Peripheral blood smear · cell of interest centered in the field.
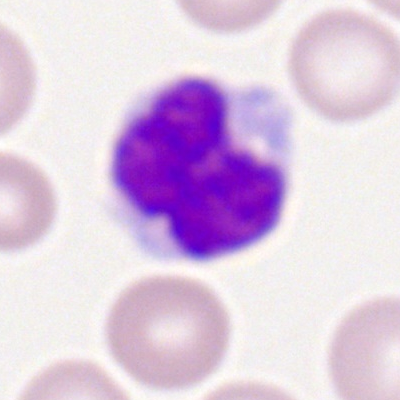 This is a lymphocyte.